Bone marrow smear
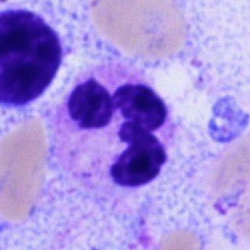
Lymphocyte.